Bone marrow smear · May-Grünwald-Giemsa/Pappenheim stain — 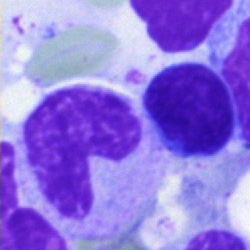Specimen: bone marrow smear.
Cell type: band-form neutrophil.
Lineage: myeloid.